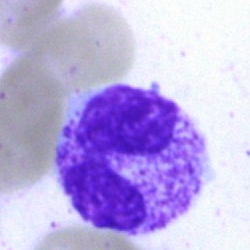

Q: What cell is this?
A: A segmented neutrophil.